Bone marrow aspirate smear.
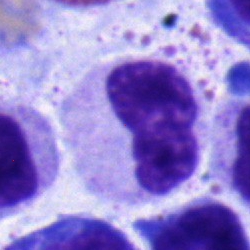
Impression — metamyelocyte.